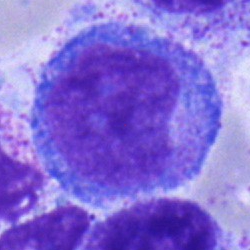 Cell: progranulocyte.